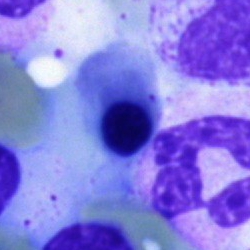A nucleated red blood cell.